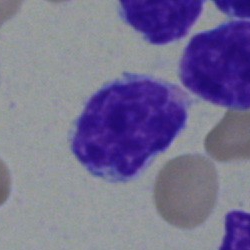 Morphological class = lymphocyte.